Bone marrow smear; brightfield microscopy, 40× oil immersion.
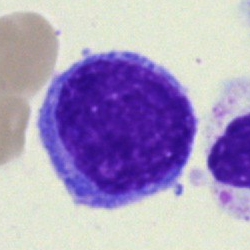

Morphology — blast.